Peripheral blood film. Romanowsky-type stain — 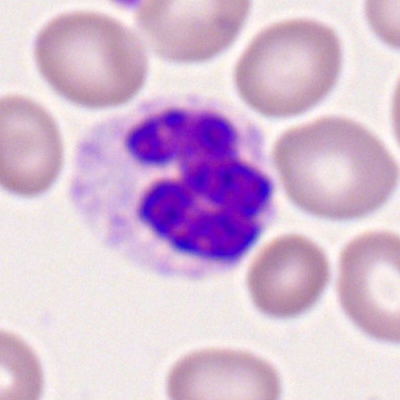Q: What is the morphological classification of this cell?
A: It is a segmented neutrophil.